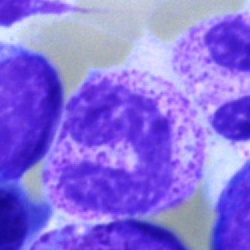Single-cell crop from a bone marrow smear: neutrophil (band).